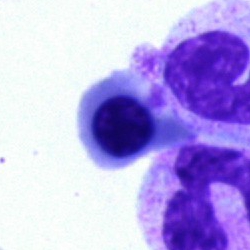This is a nucleated red blood cell.